40× oil immersion · May-Grünwald-Giemsa/Pappenheim stain · bone marrow smear
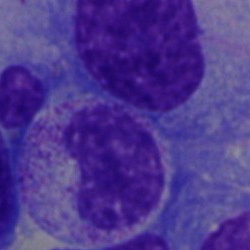

{"cell_type": "metamyelocyte", "lineage": "myeloid"}